Bone marrow aspirate smear; cropped around one cell
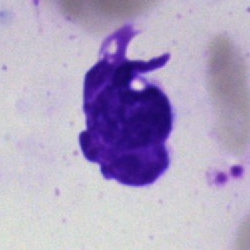

The cell is artefact.